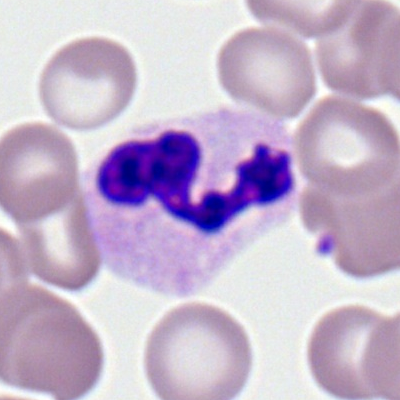
Cell at the center identified as a neutrophil (segmented).